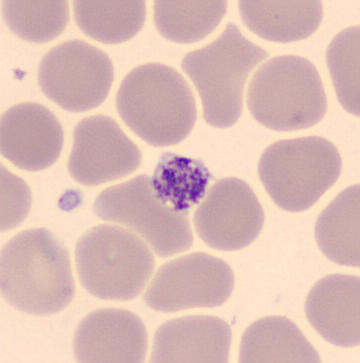Morphological class = platelet (thrombocyte). Acquisition: Automated cell imaging (CellaVision DM96). Peripheral blood film.